Field centered on one cell. Peripheral blood smear — 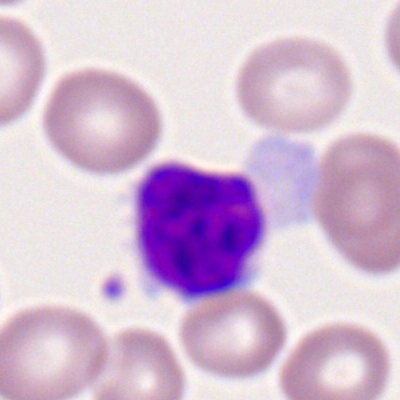 Morphological class — lymphocyte.